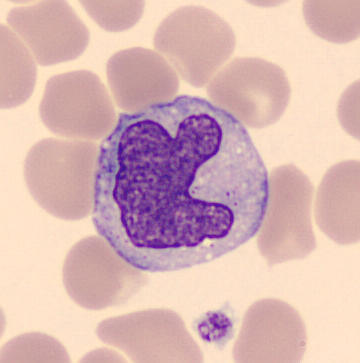
Acquisition: Peripheral blood film.

Morphology → monocyte.